Bone marrow smear; cropped around one cell; brightfield, 40× oil-immersion objective — 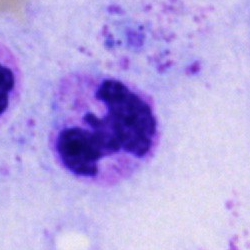 The cell type is neutrophil (segmented).